Peripheral blood film: 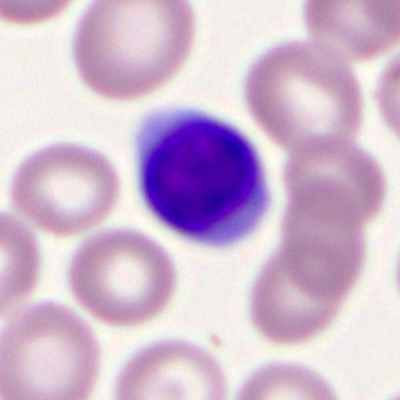 Specimen: peripheral blood smear.
Cell type: lymphocyte.